Cropped around one cell; brightfield microscopy, 40× oil immersion; bone marrow smear — 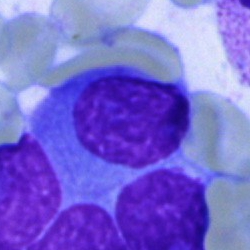{"cell_type": "plasmacyte"}